Peripheral blood film · 400 by 400 pixels: 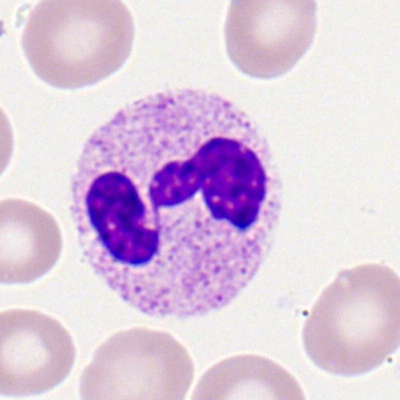 {"cell_type": "segmented neutrophil"}